Bone marrow smear:
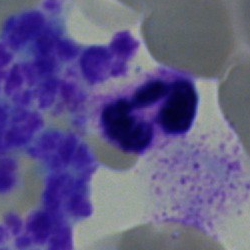
Q: What is shown here?
A: This is a segmented neutrophil.